Bone marrow aspirate smear · cropped around one cell · MGG-stained
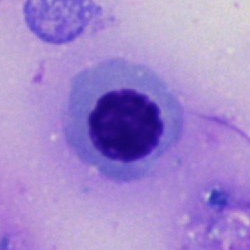 Q: Which cell type is shown here?
A: It is a nucleated red blood cell.